Bone marrow smear: 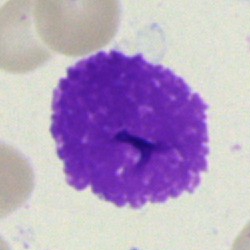

Impression — artifact.